Bone marrow smear · May-Grünwald-Giemsa stain — 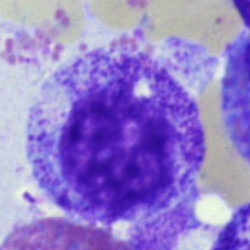
Specimen: bone marrow aspirate smear.
Morphological class: promyelocyte.